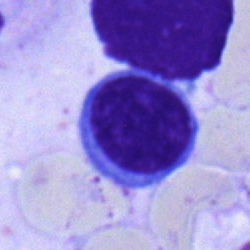
The morphological class is lymphocyte.